Bone marrow aspirate smear.
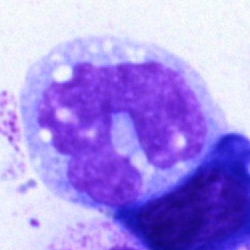
The cell type is monocyte.